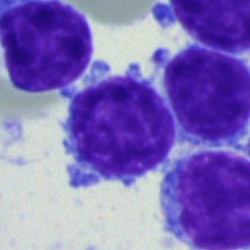 The classification is lymphocyte.